Bone marrow smear.
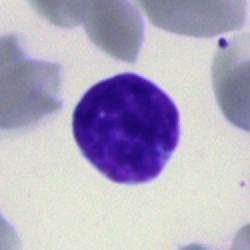

Specimen: bone marrow smear.
Classification: blast.